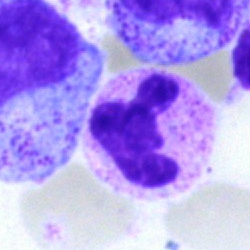 A neutrophil (segmented).